Bone marrow aspirate smear; 250×250:
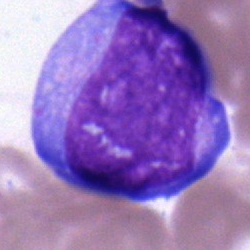This is a blast.